May-Grünwald-Giemsa stain · bone marrow aspirate smear:
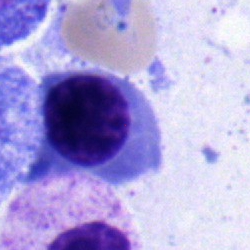 Showing a normoblast.